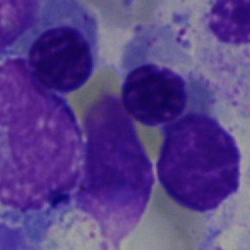Cell — erythroblast.